Bone marrow aspirate smear
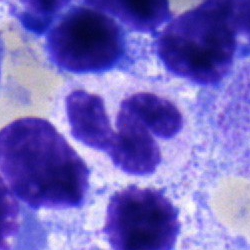The cell shown is a segmented neutrophil.